Bone marrow aspirate smear; May-Grünwald-Giemsa/Pappenheim stain — 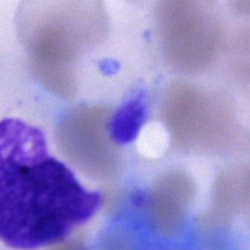
The cell is artefact.